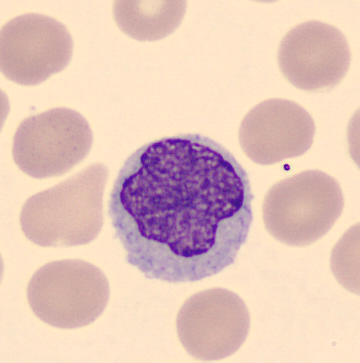 Cell type = monocyte.